Bone marrow smear
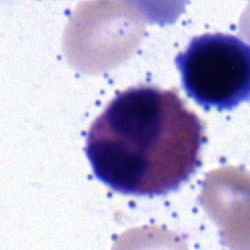Morphology consistent with an eosinophil.